Bone marrow aspirate smear · single-cell crop · 250 by 250 pixels: 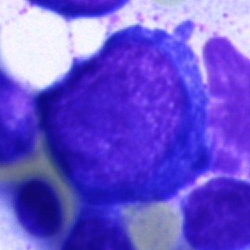

Specimen: bone marrow smear.
Cell type: proerythroblast.
Lineage: erythroid.